Bone marrow aspirate smear: 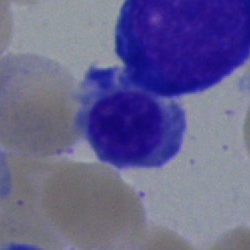

The morphological class is nucleated red cell.